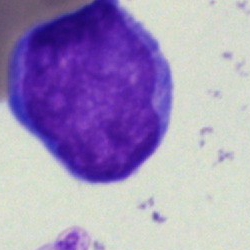 A blast on a bone marrow smear.